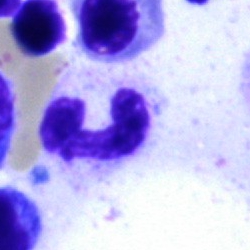 A band neutrophil.